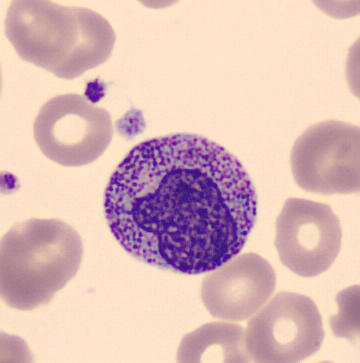 Preparation: Peripheral blood smear · MGG stain.
Morphology → metamyelocyte.